Brightfield microscopy, 40× oil immersion. May-Grünwald-Giemsa/Pappenheim stain. Bone marrow aspirate smear
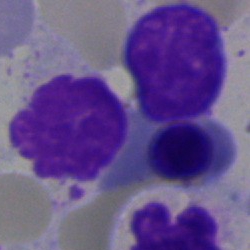

Morphological class: normoblast.